Bone marrow aspirate smear: 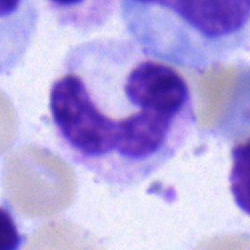 Q: What is shown here?
A: This is a stab cell.